Bone marrow aspirate smear.
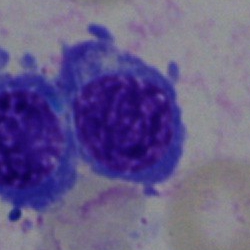

Specimen: bone marrow aspirate smear.
Cell: nucleated red cell.
Lineage: erythroid.